Bone marrow aspirate smear
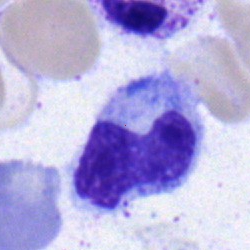 Classification = neutrophil (band).